Bone marrow smear:
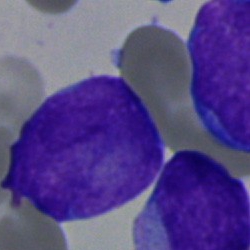Cell = blast.